Bone marrow aspirate smear:
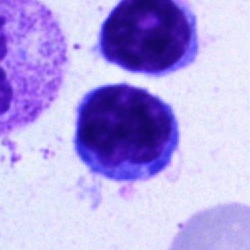A lymphocyte.